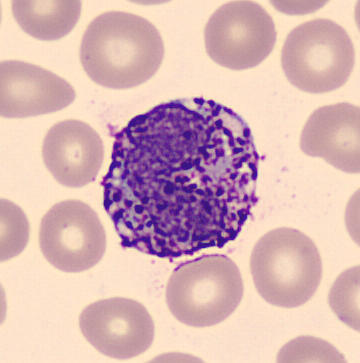

Q: What is the morphological classification of this cell?
A: This is a basophil.

Acquisition: Peripheral blood smear.